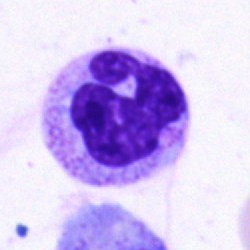 Cell type = polymorphonuclear neutrophil.